Bone marrow aspirate smear.
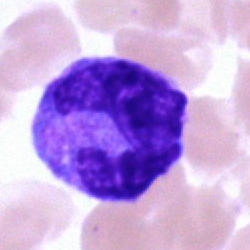 Showing a monocyte.